Bone marrow smear:
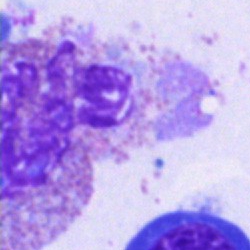Q: What is the morphological classification of this cell?
A: Eosinophilic granulocyte.